Bone marrow smear:
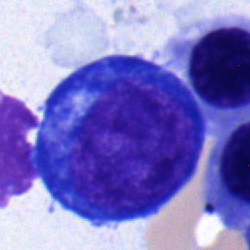 Specimen: bone marrow smear.
Cell: proerythroblast.
Lineage: erythroid.